Brightfield microscopy, 40× oil immersion; cell of interest centered in the field; bone marrow smear
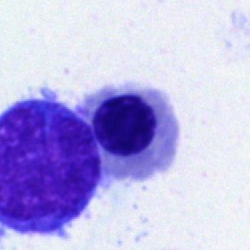
Nucleated red blood cell.